Bone marrow aspirate smear.
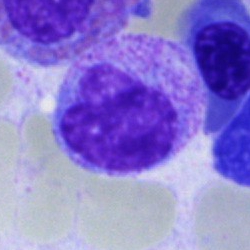

Morphology — myelocyte.